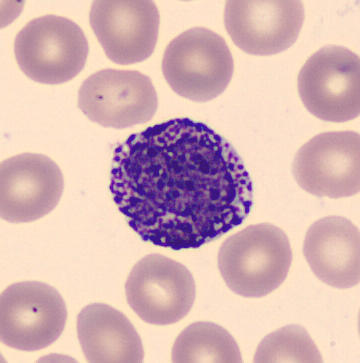The cell is basophilic granulocyte.